Bone marrow smear — 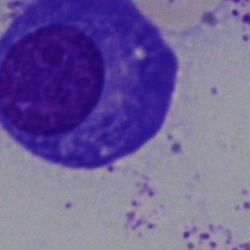
Morphology → plasma cell.